Cropped around one cell. Bone marrow smear.
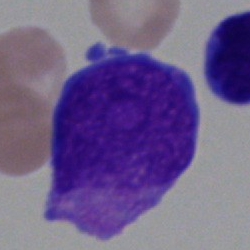

Specimen: bone marrow aspirate smear.
Morphological class: blast.